Image size 400×400. Peripheral blood film — 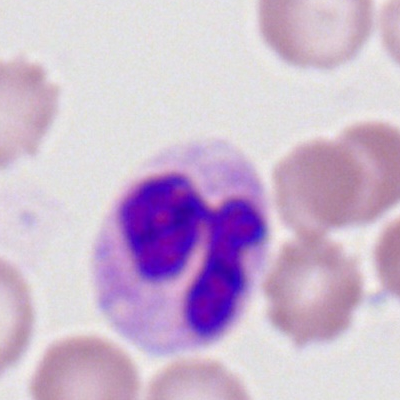

Cell: segmented neutrophil.